Bone marrow aspirate smear; cell of interest centered in the field; brightfield, 40× oil-immersion objective — 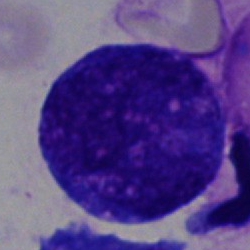Q: What is the morphological classification of this cell?
A: This is a blast.